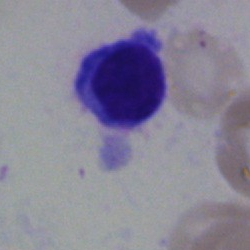 {"cell_type": "lymphocyte", "lineage": "lymphoid"}